Single-cell crop · bone marrow smear:
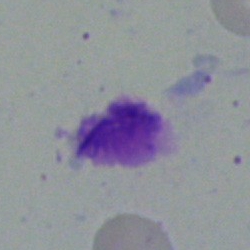 {"cell_type": "artifact"}